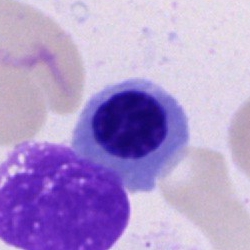 Morphology — nucleated red blood cell.